Bone marrow aspirate smear:
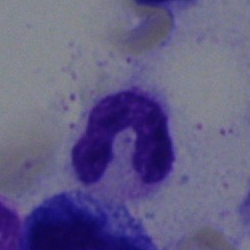
Morphology consistent with a neutrophil (segmented).